Bone marrow smear
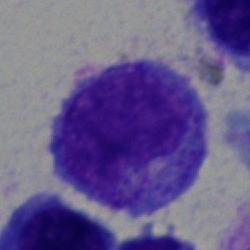The classification is promyelocyte.